Peripheral blood film: 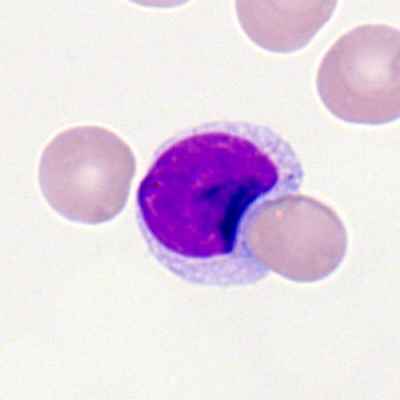
Specimen: peripheral blood smear.
Cell: lymphocyte.